Peripheral blood smear. MGG stain
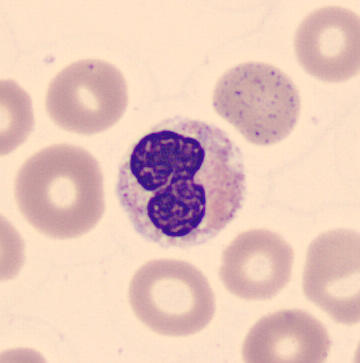Showing a stab cell.